250 by 250 pixels · brightfield microscopy, 40× oil immersion · bone marrow aspirate smear — 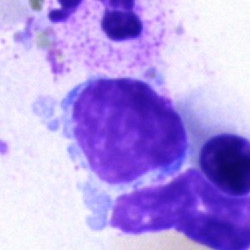

Lymphocyte.